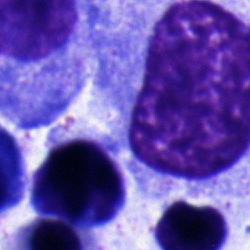Progranulocyte.